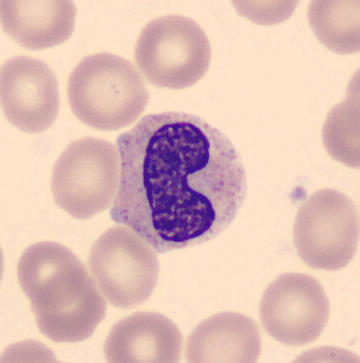 Peripheral blood film. A stab cell.